Peripheral blood smear; Romanowsky-type stain
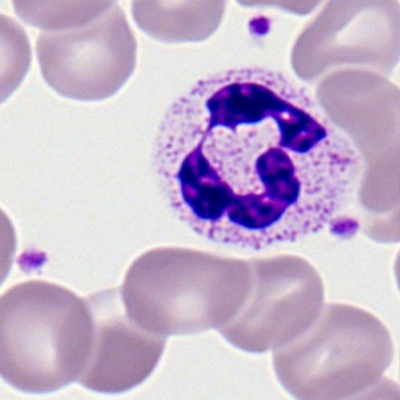
Morphological class = neutrophil (segmented).